Bone marrow aspirate smear; May-Grünwald-Giemsa stain; cell of interest centered in the field — 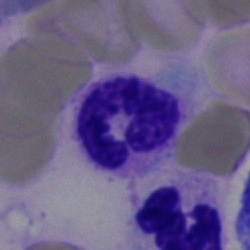
Q: Identify the cell.
A: This is a neutrophil (segmented).